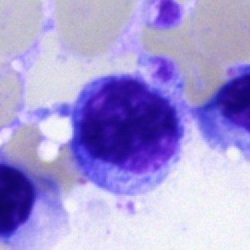
Bone marrow aspirate smear, cell at the center — lymphocyte.